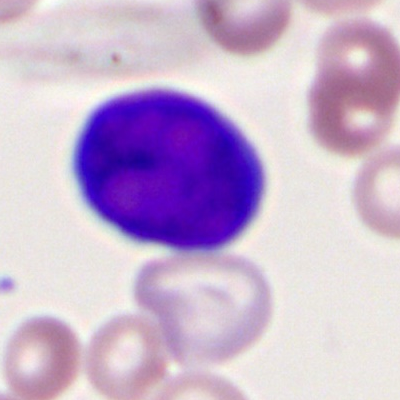 Specimen: peripheral blood film.
Cell: myeloblast.
Lineage: myeloid.